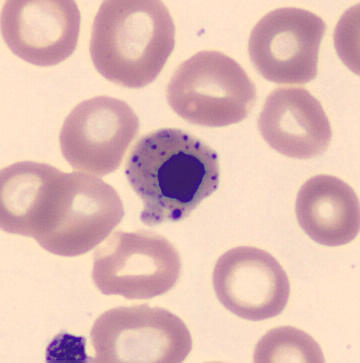

The cell is normoblast.

Peripheral blood smear.